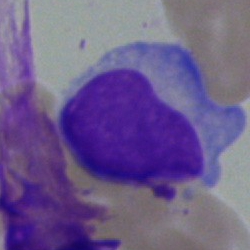 The classification is lymphocyte.